Peripheral blood smear — 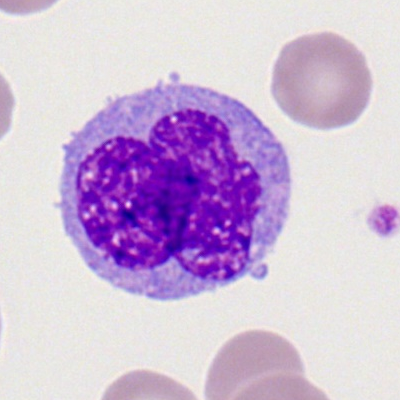Q: What is shown here?
A: It is a monocyte.